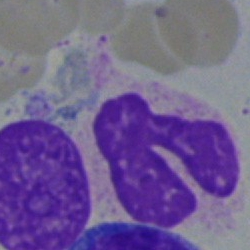

The cell is polymorphonuclear neutrophil.